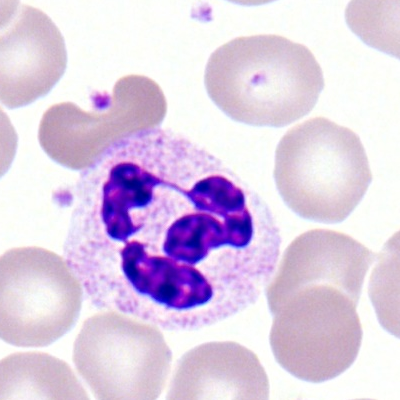Cell type — neutrophil (segmented).